Bone marrow aspirate smear:
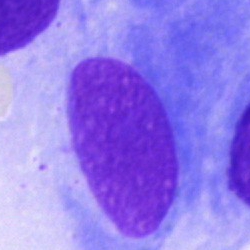 Q: What is shown here?
A: Artefact.